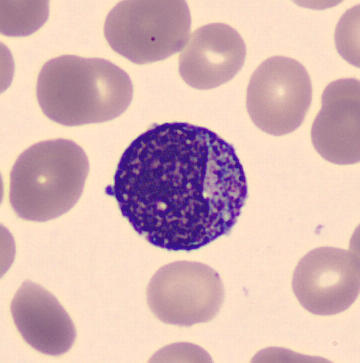

Q: Which cell type is shown here?
A: A myelocyte.